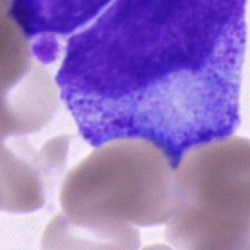 Cell type: progranulocyte.